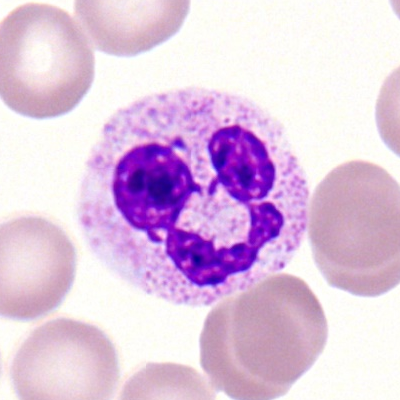Q: What is the morphological classification of this cell?
A: This is a neutrophil (segmented).